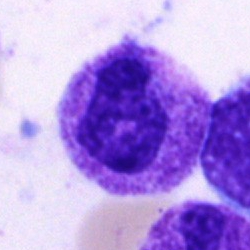
The classification is neutrophil (segmented).